Bone marrow smear · 250×250
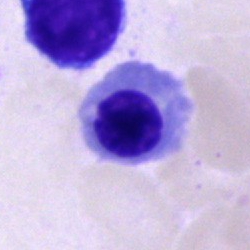
Impression — normoblast.